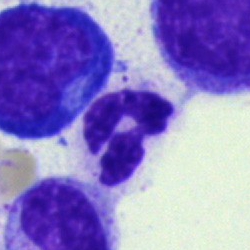
The cell type is polymorphonuclear neutrophil.